Bone marrow aspirate smear:
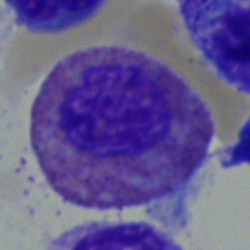 Q: What type of cell is this?
A: Eosinophilic granulocyte.